Peripheral blood film; single-cell crop: 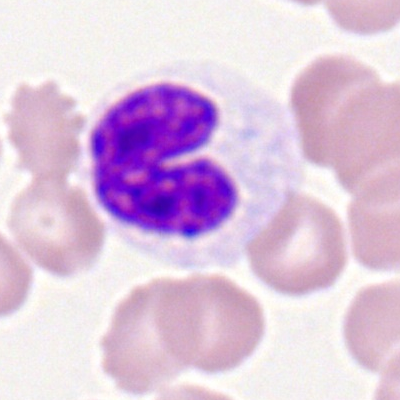

The cell shown is a neutrophil (band).